Peripheral blood film
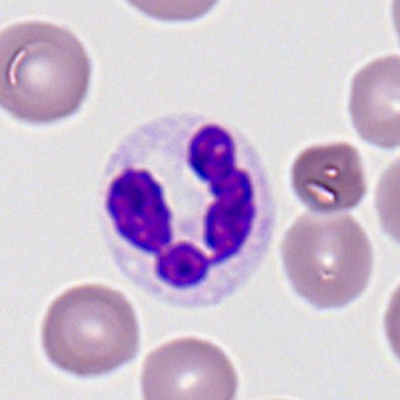 Q: Identify the cell.
A: This is a polymorphonuclear neutrophil.